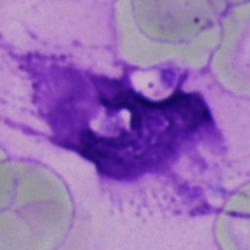Artefact.